Pappenheim-stained. Bone marrow smear.
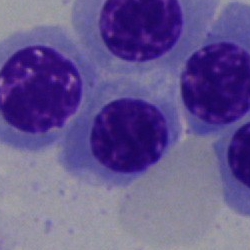

Q: Which cell type is shown here?
A: Nucleated red cell.